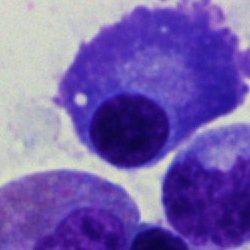 Specimen: bone marrow smear.
Morphological class: plasma cell.
Lineage: lymphoid.